250 by 250 pixels. Bone marrow smear:
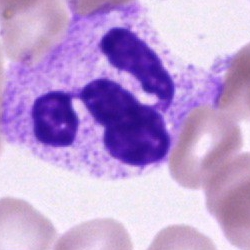
Classification = segmented neutrophil.